250 by 250 pixels · bone marrow smear.
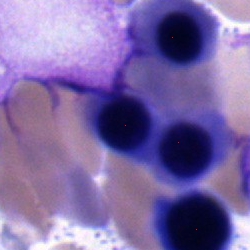 Specimen: bone marrow aspirate smear.
Cell type: erythroblast.
Lineage: erythroid.